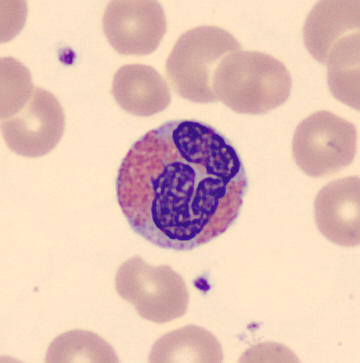
Acquisition: Peripheral blood film; single-cell crop.

The cell shown is an eosinophilic granulocyte.